Bone marrow aspirate smear. Single-cell crop. May-Grünwald-Giemsa/Pappenheim stain: 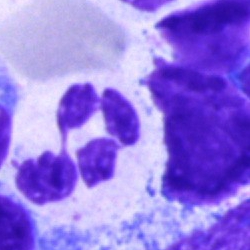
Morphological class — segmented neutrophil.